Bone marrow aspirate smear:
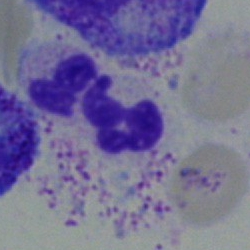 Specimen: bone marrow smear.
Morphological class: neutrophil (segmented).
Lineage: myeloid.